MGG-stained; 250×250 px; bone marrow aspirate smear — 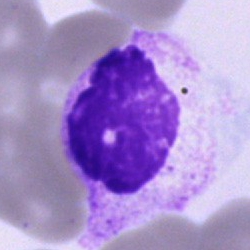Morphology consistent with an unidentifiable cell.